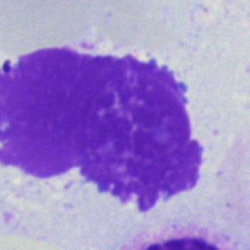
Cell at the center identified as an artifact.